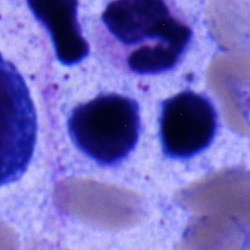

Morphology — lymphocyte.